May-Grünwald-Giemsa stain. Bone marrow smear.
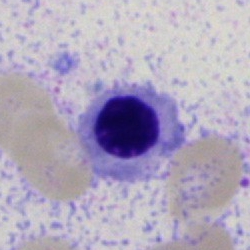Showing a normoblast.